Bone marrow smear: 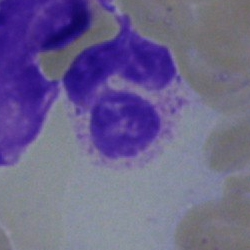
Showing a segmented neutrophil.